Pappenheim-stained; brightfield microscopy, 40× oil immersion; bone marrow aspirate smear.
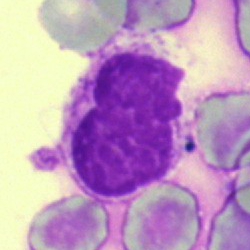

An artefact.